Bone marrow aspirate smear · cell of interest centered in the field.
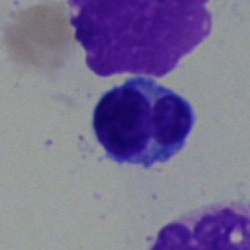Morphological class: lymphocyte.